Bone marrow aspirate smear; brightfield microscopy, 40× oil immersion; MGG-stained — 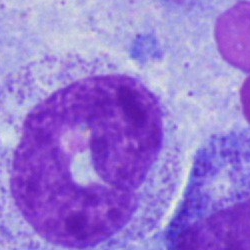
Morphology consistent with a band neutrophil.